Bone marrow smear.
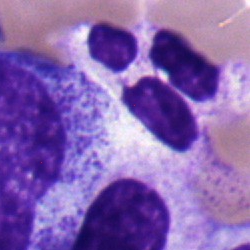

A myelocyte.